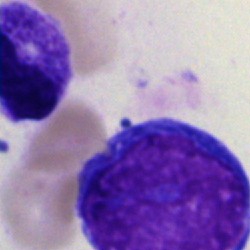 Q: What cell is this?
A: A blast.